Bone marrow aspirate smear
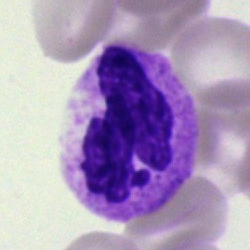
Q: What is shown here?
A: It is a segmented neutrophil.